Bone marrow aspirate smear; MGG-stained.
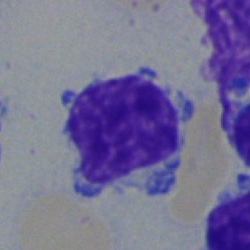
Specimen: bone marrow smear.
Cell: lymphocyte.